Bone marrow aspirate smear.
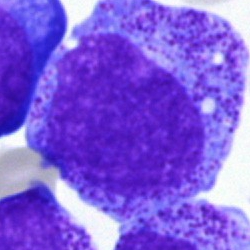

Classification — progranulocyte.